Bone marrow aspirate smear:
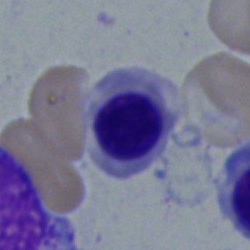 Cell: normoblast.